Bone marrow smear: 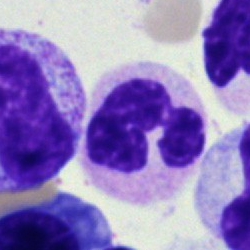

Showing a polymorphonuclear neutrophil.